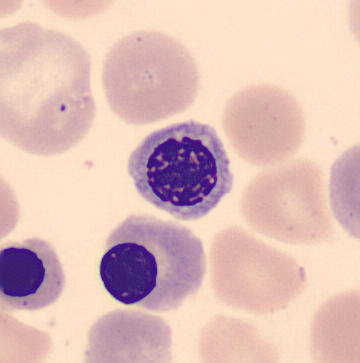The cell type is nucleated red blood cell.
Preparation: Peripheral blood smear.